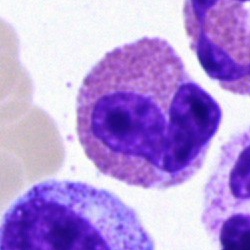 Cell at the center identified as an eosinophilic granulocyte.